Bone marrow smear:
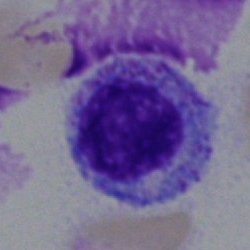

Cell type — myelocyte.